Bone marrow aspirate smear — 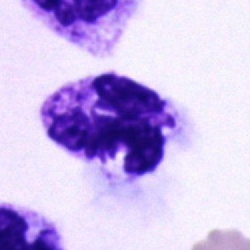The cell shown is a neutrophil (segmented).